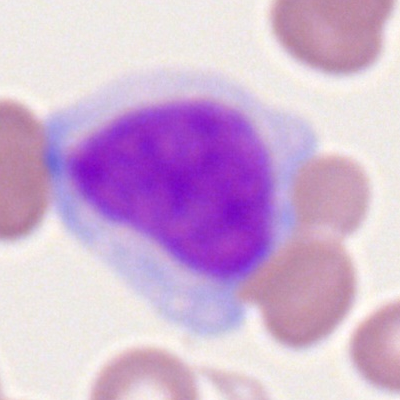Impression → myeloblast.